Bone marrow smear:
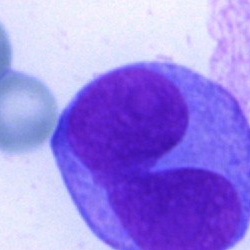
The cell shown is a blast.